Peripheral blood smear:
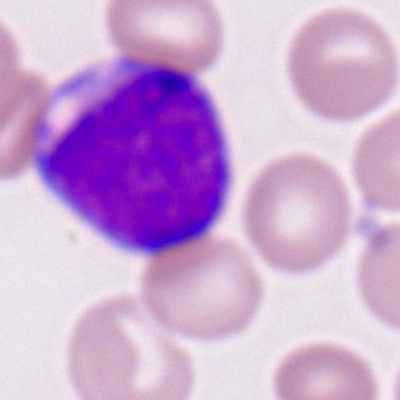 Myeloblast.